Field centered on one cell. Bone marrow aspirate smear: 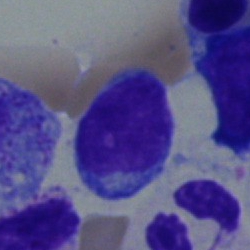
Showing a lymphocyte.